Bone marrow aspirate smear: 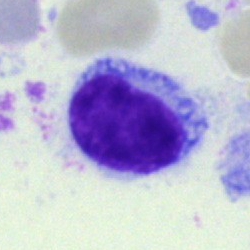
Morphology consistent with a hairy cell.